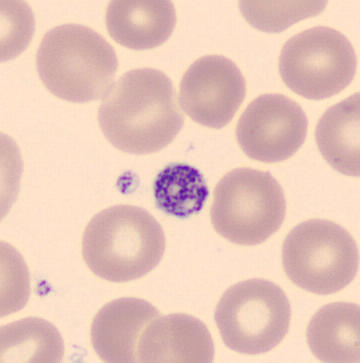The morphological class is thrombocyte.